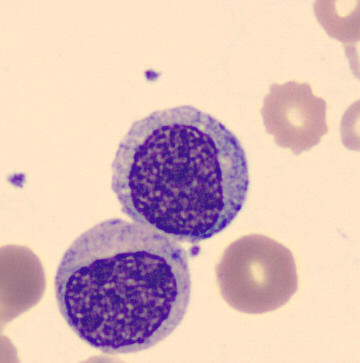
Myelocyte.